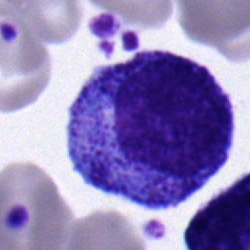

The cell type is promyelocyte.